250×250 px · bone marrow smear — 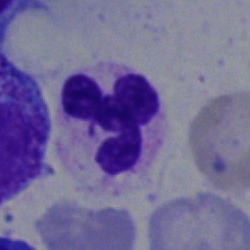 Q: What is the morphological classification of this cell?
A: This is a polymorphonuclear neutrophil.